Cell of interest centered in the field. Bone marrow aspirate smear. May-Grünwald-Giemsa/Pappenheim stain:
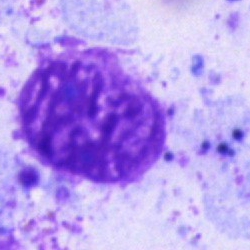Artifact.